Bone marrow aspirate smear. May-Grünwald-Giemsa stain. Single-cell crop
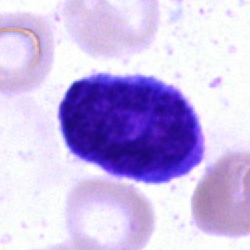Showing a blast cell.